Bone marrow aspirate smear. 250×250 px.
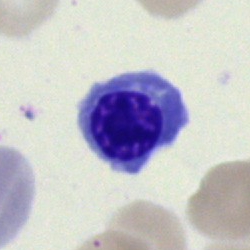
A normoblast.